Field centered on one cell; bone marrow smear:
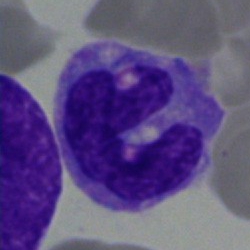

Cell: monocyte.